Bone marrow smear:
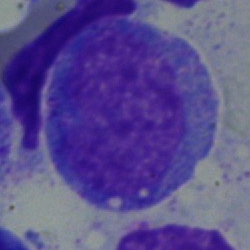Morphology → progranulocyte.